Bone marrow smear — 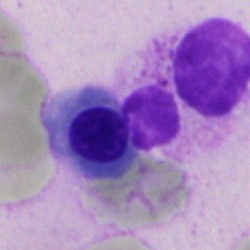A nucleated red cell.